Bone marrow smear.
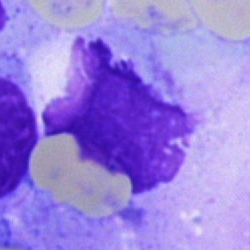

Cell: artifact.